Bone marrow smear:
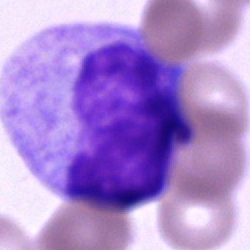The cell is progranulocyte.